Bone marrow aspirate smear
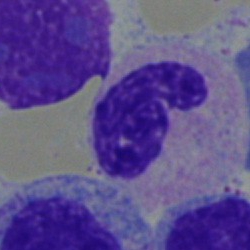
Classification = stab cell.